Bone marrow smear. Field centered on one cell
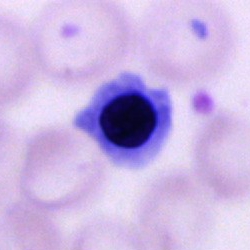 Showing a normoblast.